Bone marrow aspirate smear — 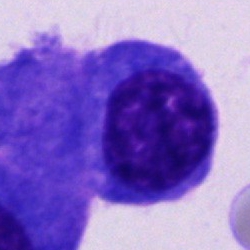
Impression → cell not matching the other categories.